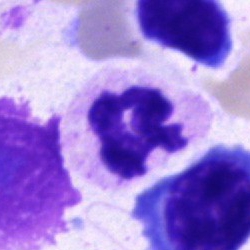Showing a polymorphonuclear neutrophil.